Bone marrow smear.
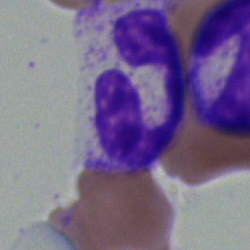Morphological class: polymorphonuclear neutrophil.